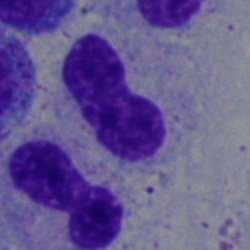
Specimen: bone marrow smear.
Cell: stab cell.
Lineage: myeloid.